Bone marrow smear; Pappenheim-stained; field centered on one cell:
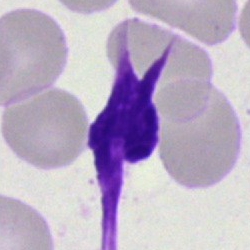 Artifact.